Bone marrow smear
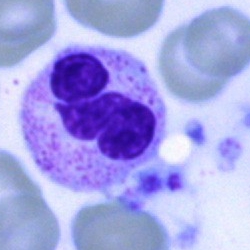The cell shown is a segmented neutrophil.